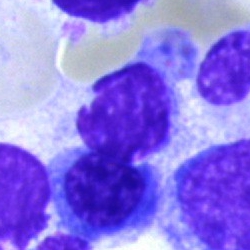Bone marrow smear showing a lymphocyte.